Bone marrow aspirate smear — 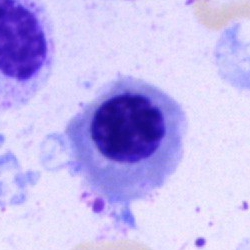Nucleated red blood cell.